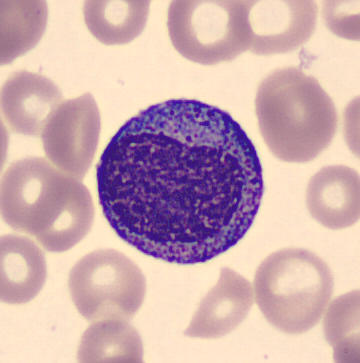 {"cell_type": "promyelocyte", "lineage": "myeloid"}
Peripheral blood smear; CellaVision DM96.